Bone marrow aspirate smear.
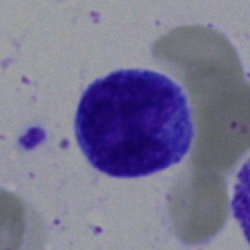 Cell = hairy cell.